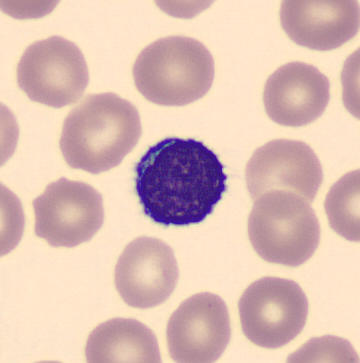
Specimen: peripheral blood smear.
Classification: lymphocyte.